Image size 250×250; cell of interest centered in the field; bone marrow aspirate smear — 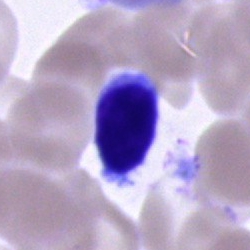 Morphology — lymphocyte.